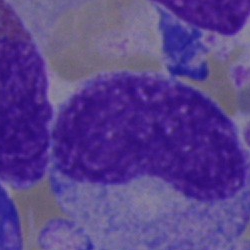 Classification = metamyelocyte.